Cropped around one cell; bone marrow aspirate smear.
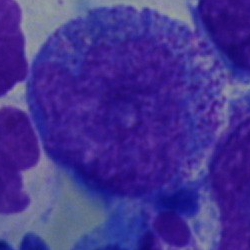

Cell type — promyelocyte.